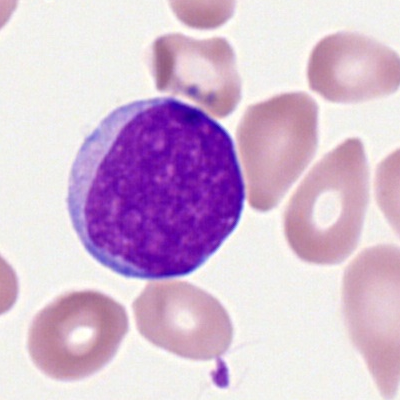 Q: What type of cell is this?
A: It is a myeloblast.